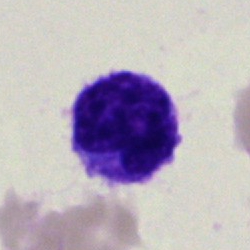Cell: lymphocyte.